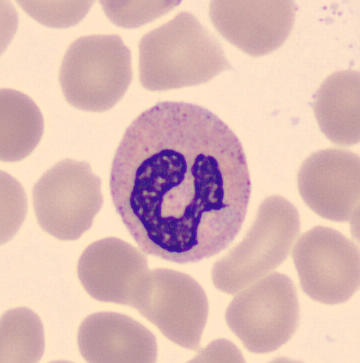
Image: May Grünwald-Giemsa stain. Image size 360×363. Peripheral blood film. Q: Which cell type is shown here?
A: It is a band-form neutrophil.